Brightfield, 40× oil-immersion objective; MGG-stained; bone marrow aspirate smear — 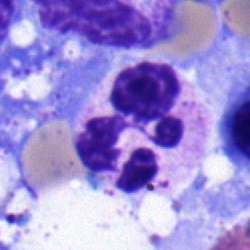A segmented neutrophil.